Bone marrow smear · May-Grünwald-Giemsa stain
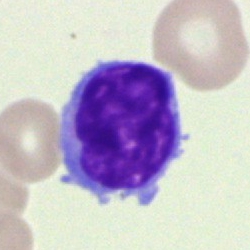

{"cell_type": "lymphocyte"}